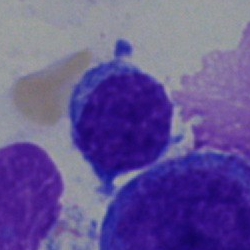

Cell type: lymphocyte.